Bone marrow aspirate smear. 250 by 250 pixels — 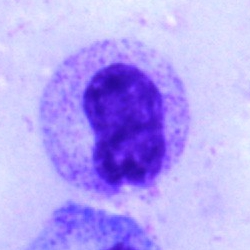The cell shown is a metamyelocyte.